Bone marrow smear: 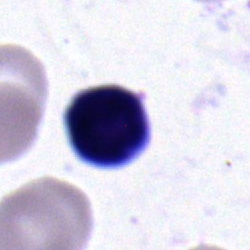

Specimen: bone marrow smear.
Morphological class: lymphocyte.
Lineage: lymphoid.